Single-cell crop; MGG-stained; bone marrow aspirate smear.
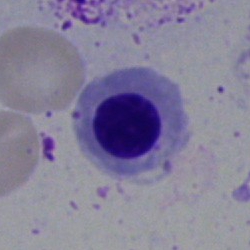A nucleated red blood cell.